Bone marrow smear · field centered on one cell: 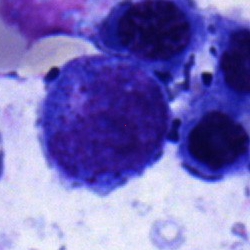

Impression — progranulocyte.